Brightfield, 40× oil-immersion objective. Bone marrow aspirate smear:
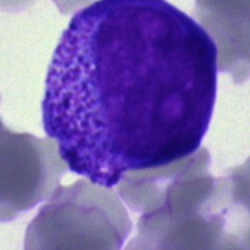The morphological class is progranulocyte.